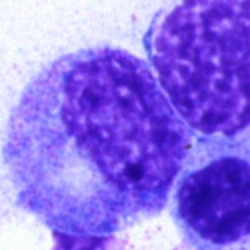 Q: What cell is this?
A: Promyelocyte.